Bone marrow smear. 40× oil immersion. Pappenheim-stained.
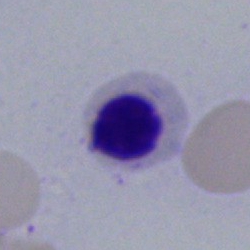
Impression → nucleated red cell.